Peripheral blood smear. 400×400 px:
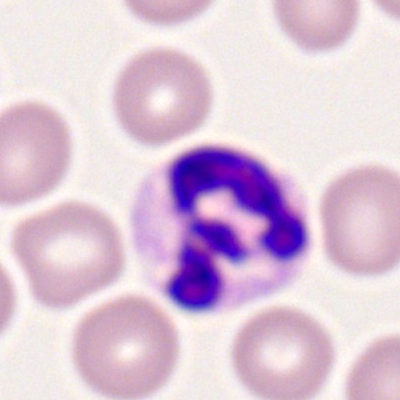

Q: Which cell type is shown here?
A: It is a polymorphonuclear neutrophil.